Bone marrow aspirate smear:
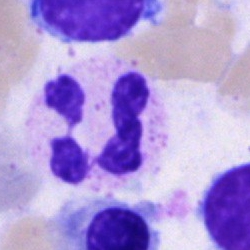Impression — segmented neutrophil.